Bone marrow aspirate smear · Pappenheim-stained:
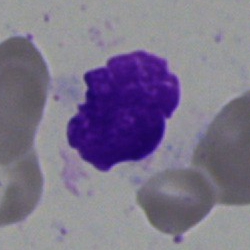

Morphology consistent with an artifact.